Peripheral blood film — 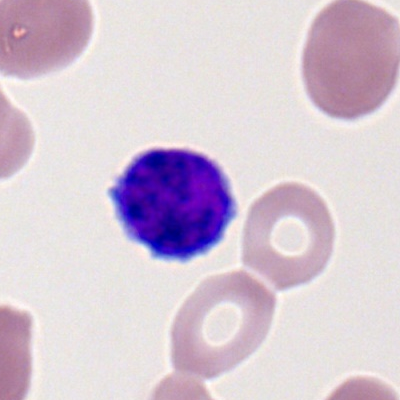
Morphological class — lymphocyte.